Single-cell crop · bone marrow aspirate smear.
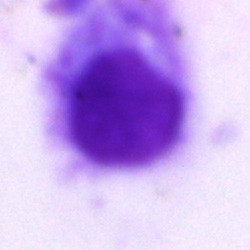Q: What is shown here?
A: An artefact.